250×250 px · bone marrow smear: 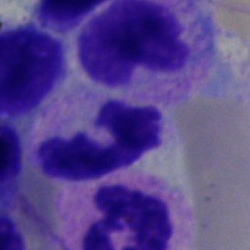 Morphological class — segmented neutrophil.